Field centered on one cell · 250×250 px · bone marrow smear.
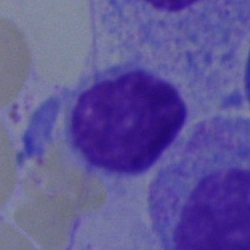Q: Identify the cell.
A: This is a lymphocyte.